Single-cell crop; bone marrow aspirate smear.
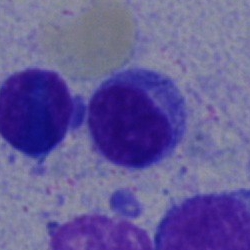The cell is lymphocyte.